May-Grünwald-Giemsa stain; cropped around one cell; bone marrow aspirate smear
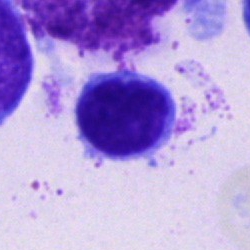
Cell = lymphocyte.